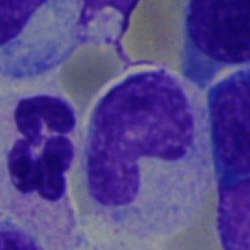Specimen: bone marrow smear.
Classification: band-form neutrophil.